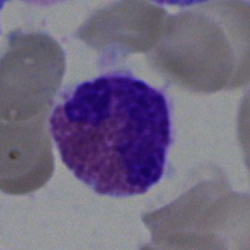
Morphology consistent with an eosinophil.